Field centered on one cell. Bone marrow aspirate smear. Image size 250×250 — 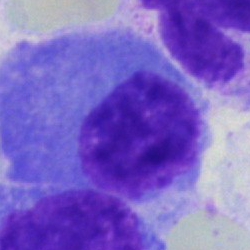

This is a plasmacyte.